Bone marrow aspirate smear: 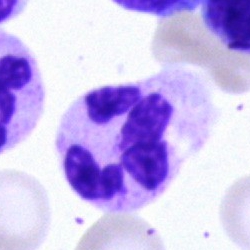

Impression → neutrophil (segmented).